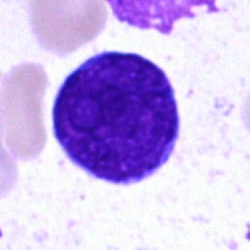
Impression → blast.